Bone marrow aspirate smear. Cell of interest centered in the field — 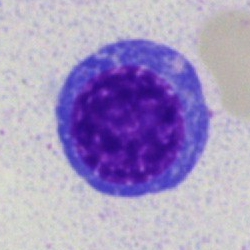
This is a nucleated red blood cell.